Bone marrow aspirate smear — 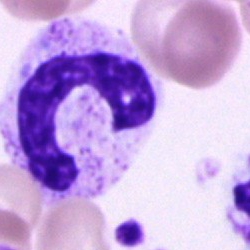

Cell = stab cell.